Bone marrow smear.
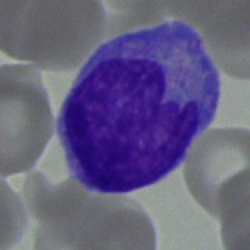

Q: What is the morphological classification of this cell?
A: This is a monocyte.